Peripheral blood smear
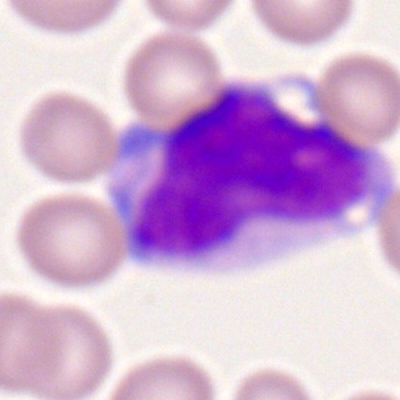
Specimen: peripheral blood smear.
Cell: myeloid blast.